Bone marrow smear: 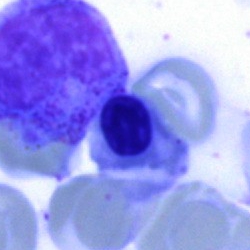

Morphological class: erythroblast.